Bone marrow smear: 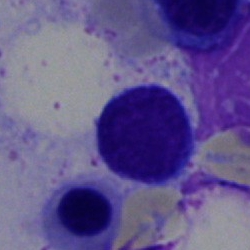Specimen: bone marrow aspirate smear.
Morphological class: lymphocyte.
Lineage: lymphoid.